Field centered on one cell. Bone marrow smear:
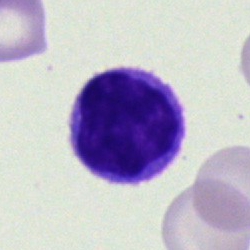
Specimen: bone marrow smear.
Classification: lymphocyte.
Lineage: lymphoid.